250 by 250 pixels · bone marrow aspirate smear
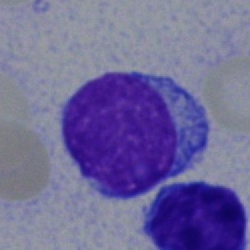 This is a lymphocyte.